Bone marrow smear.
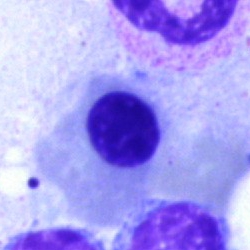

Morphology consistent with a nucleated red cell.